May-Grünwald-Giemsa stain. Bone marrow smear: 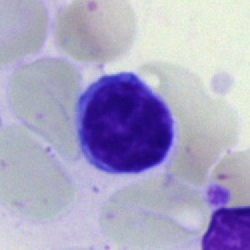Specimen: bone marrow smear.
Morphological class: lymphocyte.
Lineage: lymphoid.